Bone marrow smear:
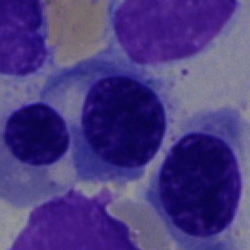Showing a nucleated red blood cell.